Single-cell crop · bone marrow smear · 250×250
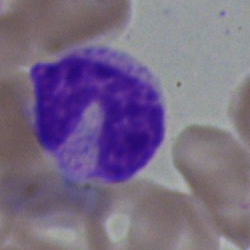 Q: What type of cell is this?
A: This is a band neutrophil.